May-Grünwald-Giemsa stain. Bone marrow aspirate smear. Brightfield, 40× oil-immersion objective — 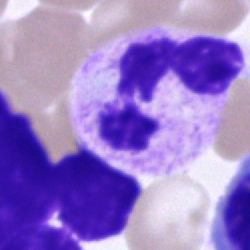A neutrophil (segmented).